Bone marrow aspirate smear; 250×250 px:
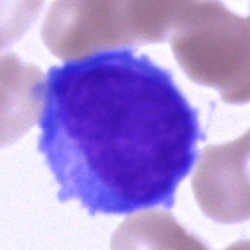
Morphology consistent with a blast.